Bone marrow aspirate smear; brightfield, 40× oil-immersion objective.
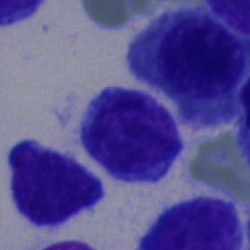
{"cell_type": "lymphocyte", "lineage": "lymphoid"}